Bone marrow aspirate smear.
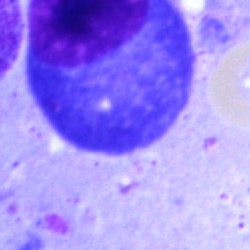 This is a plasma cell.